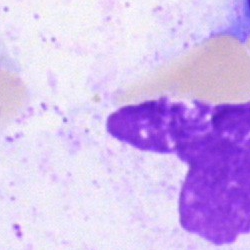 The cell shown is an artifact.